Bone marrow aspirate smear.
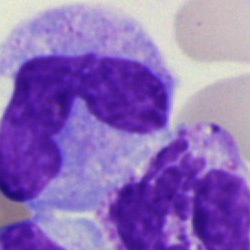
Morphology consistent with a monocyte.